Bone marrow smear; single-cell crop: 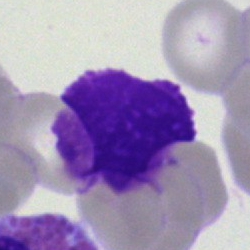
Classification: artifact.